Bone marrow smear. 250×250
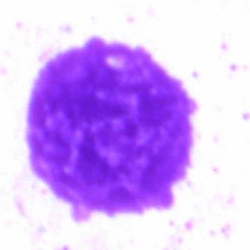
Cell type — artifact.